250×250 px · bone marrow smear · 40× oil immersion:
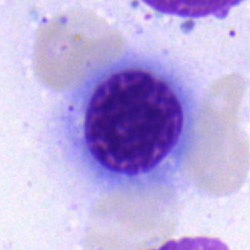

This is an erythroblast.